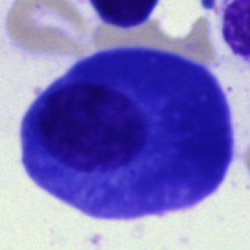

Q: What is shown here?
A: It is a plasma cell.